Bone marrow aspirate smear.
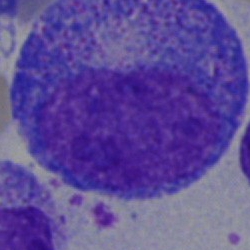 Cell at the center identified as a promyelocyte.